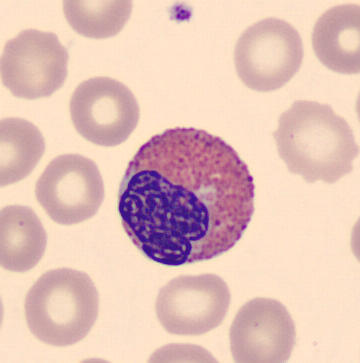

Q: Which cell type is shown here?
A: It is an eosinophil. Image: 360×363 px · peripheral blood film.